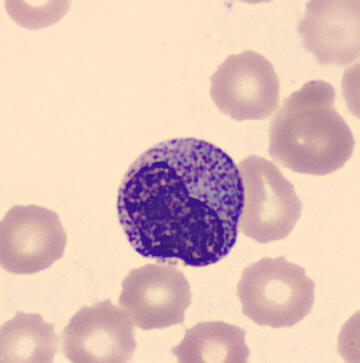
Image: Peripheral blood film.

{"cell_type": "metamyelocyte", "lineage": "myeloid"}